Bone marrow aspirate smear:
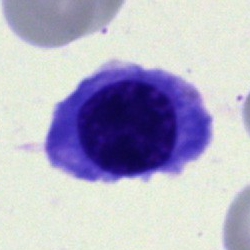The classification is nucleated red blood cell.